Bone marrow aspirate smear · 40× objective, oil immersion:
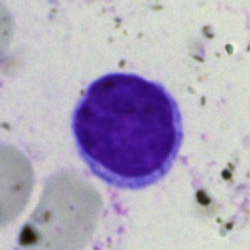

Impression — lymphocyte.